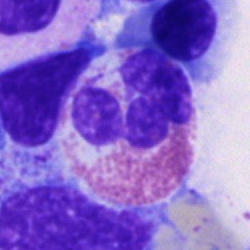Morphological class: eosinophil.